Bone marrow smear
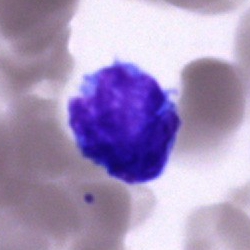
Impression — lymphocyte.